Bone marrow aspirate smear — 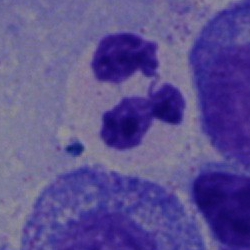This is a segmented neutrophil.